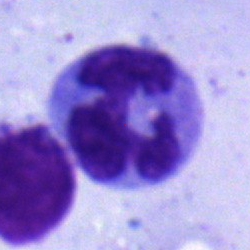 Specimen: bone marrow aspirate smear.
Cell type: monocyte.